Bone marrow aspirate smear — 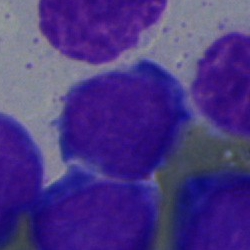

This is a blast cell.